Peripheral blood film:
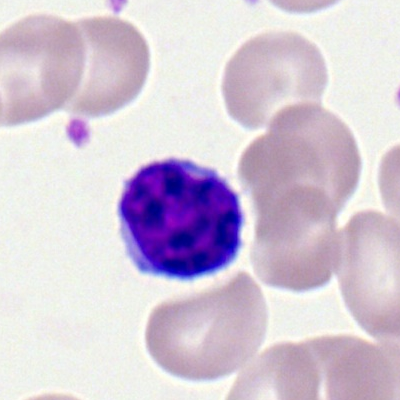 A lymphocyte.